Bone marrow smear · image size 250×250 · cropped around one cell — 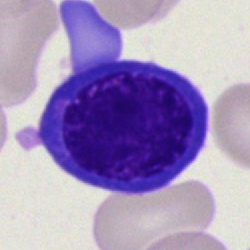 Morphology — nucleated red blood cell.